Bone marrow smear. May-Grünwald-Giemsa stain. Single-cell crop
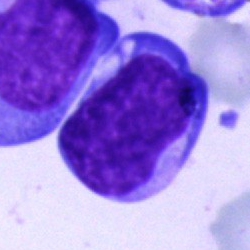

Morphology consistent with a blast cell.